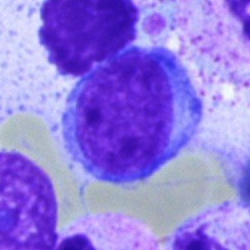 Showing a lymphocyte.